Bone marrow aspirate smear: 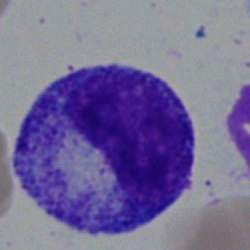

Cell type: myelocyte.